Bone marrow smear; MGG-stained; brightfield microscopy, 40× oil immersion
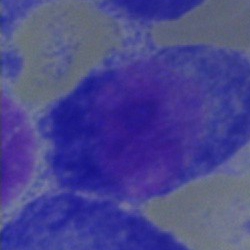

A plasma cell.